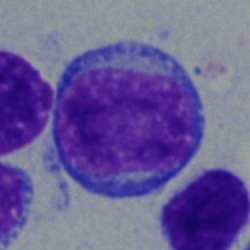 {"cell_type": "blast"}